Bone marrow smear: 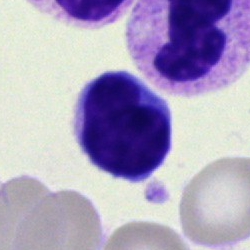 Q: Identify the cell.
A: It is a lymphocyte.